Bone marrow aspirate smear: 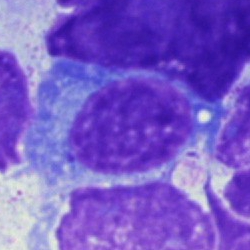 Cell type = plasma cell.